250×250. May-Grünwald-Giemsa stain. Bone marrow aspirate smear — 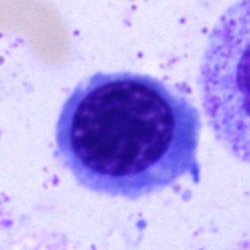
Morphology — normoblast.